Bone marrow smear — 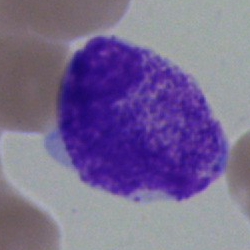 A metamyelocyte.